Romanowsky-type stain · peripheral blood film: 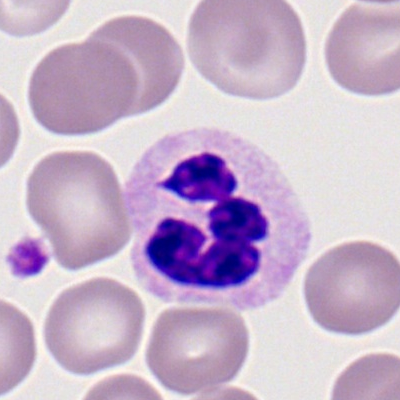

Polymorphonuclear neutrophil.